Bone marrow aspirate smear
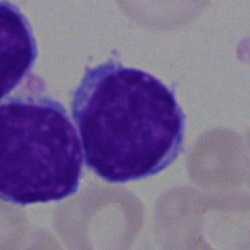Specimen: bone marrow smear.
Morphological class: lymphocyte.